250 by 250 pixels. Cropped around one cell. Bone marrow aspirate smear.
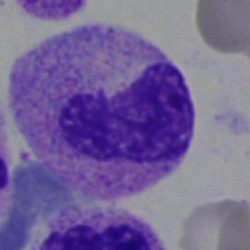Q: Identify the cell.
A: Neutrophil (band).